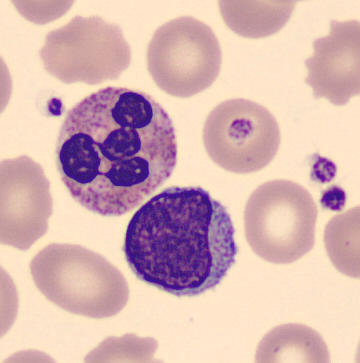Impression → lymphocyte.

Image: Single-cell crop. Peripheral blood film. 360 by 363 pixels.